Bone marrow smear
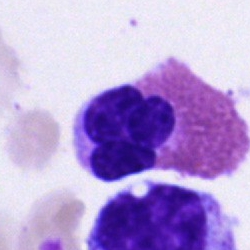 Cell at the center identified as an eosinophilic granulocyte.